Field centered on one cell · bone marrow aspirate smear
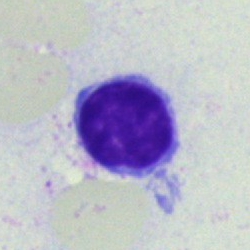

The cell shown is a lymphocyte.